Bone marrow smear · brightfield microscopy, 40× oil immersion · 250 by 250 pixels.
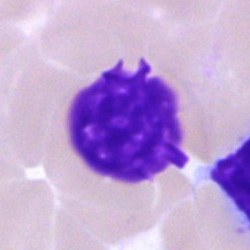Morphological class — artefact.